Bone marrow smear · MGG-stained: 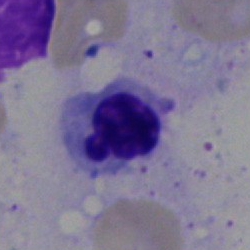

This is a nucleated red cell.